Bone marrow aspirate smear: 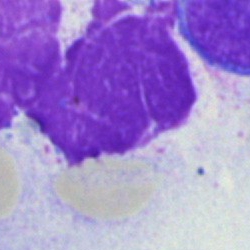

This is an artefact.